Pappenheim-stained. Bone marrow aspirate smear: 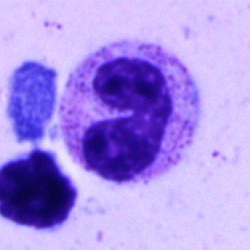

This is a segmented neutrophil.